40× objective, oil immersion; 250 by 250 pixels; bone marrow smear.
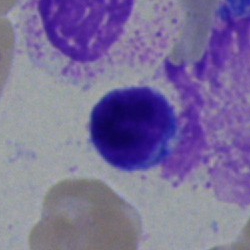
The cell shown is a lymphocyte.